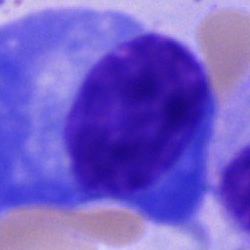

Cell at the center identified as a plasmacyte.